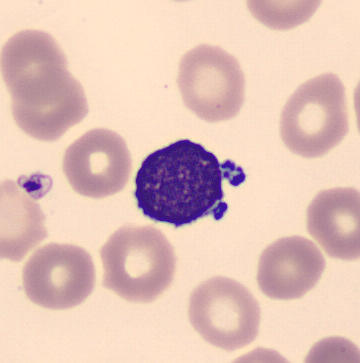

Specimen: peripheral blood film.
Morphological class: lymphocyte.
Lineage: lymphoid.

Image size 360×363.